Bone marrow aspirate smear; 40× objective, oil immersion: 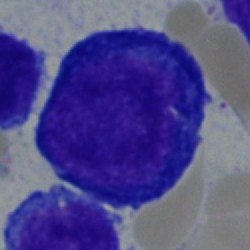
Morphology consistent with a proerythroblast.